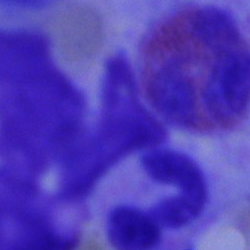

Q: Identify the cell.
A: This is an eosinophilic granulocyte.